Bone marrow aspirate smear. 40× objective, oil immersion
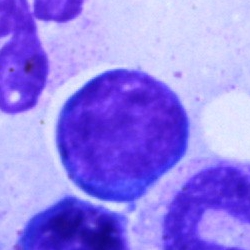

Morphology consistent with a lymphocyte.